250 by 250 pixels. Pappenheim-stained. Bone marrow smear — 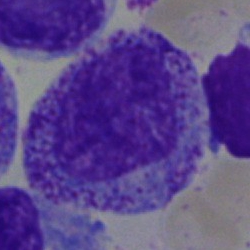

This is a myelocyte.